Bone marrow aspirate smear; field centered on one cell: 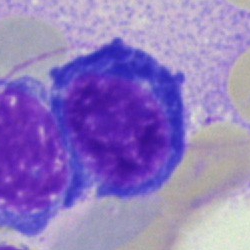

Q: Which cell type is shown here?
A: Nucleated red cell.